MGG-stained; bone marrow smear.
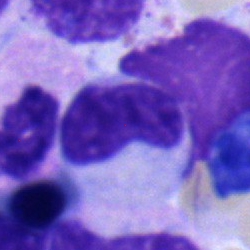
Cell: metamyelocyte.